Bone marrow aspirate smear:
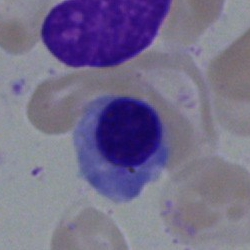

Q: Which cell type is shown here?
A: This is an erythroblast.